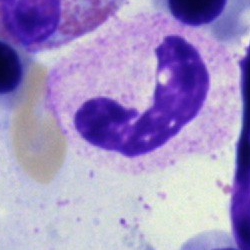
Q: What type of cell is this?
A: Segmented neutrophil.